Bone marrow aspirate smear — 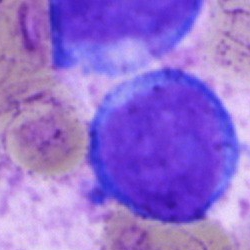Morphology consistent with a blast cell.